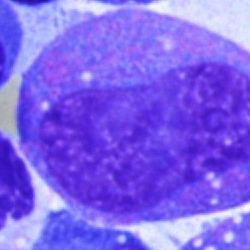

Showing a progranulocyte.